Peripheral blood film: 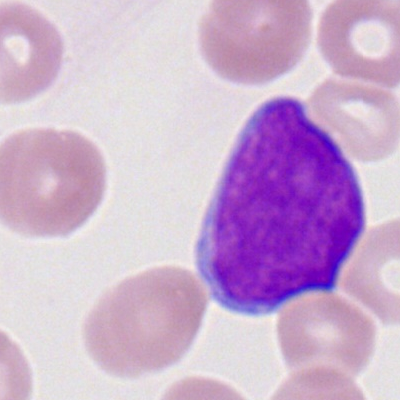
Specimen: peripheral blood smear.
Morphological class: myeloblast.
Lineage: myeloid.